Bone marrow smear
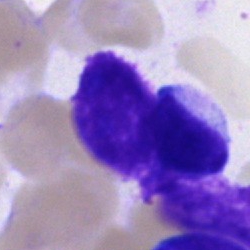An unidentifiable cell.